Bone marrow aspirate smear. Field centered on one cell.
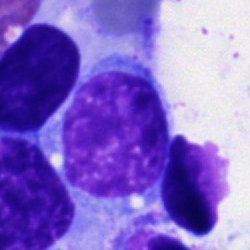
Cell — lymphocyte.